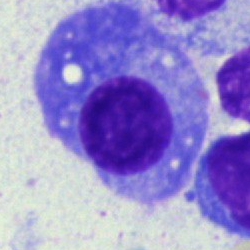

Impression → plasma cell.